Bone marrow smear.
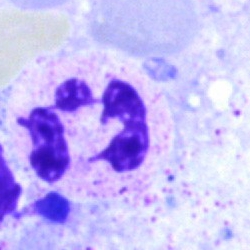

Morphological class — segmented neutrophil.